Field centered on one cell · May-Grünwald-Giemsa stain · bone marrow aspirate smear.
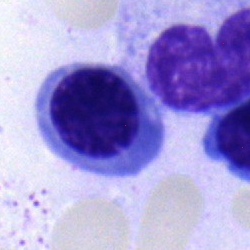

Cell — nucleated red cell.